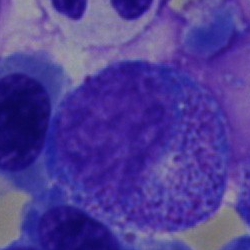A progranulocyte.